Bone marrow smear. 40× oil immersion. May-Grünwald-Giemsa stain.
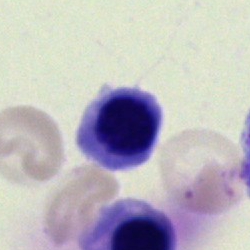Morphology → normoblast.